Field centered on one cell; bone marrow aspirate smear: 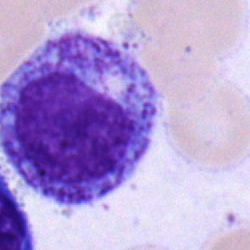
{"cell_type": "myelocyte"}